Bone marrow smear — 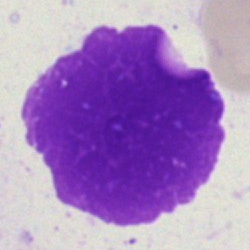

Q: What is shown here?
A: An artefact.